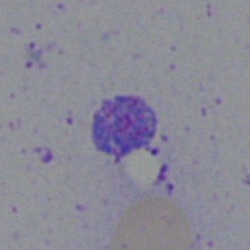

Morphological class = artifact.